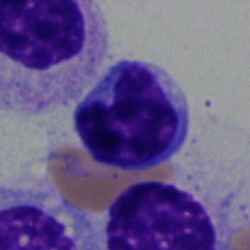 Classification: lymphocyte.